Bone marrow smear
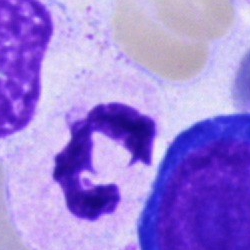Q: Identify the cell.
A: This is a segmented neutrophil.